Bone marrow smear:
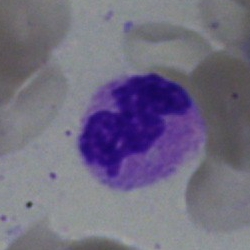Morphology consistent with a segmented neutrophil.